Bone marrow smear; brightfield, 40× oil-immersion objective:
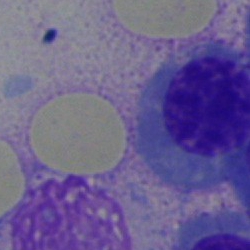 The classification is normoblast.